Bone marrow smear · brightfield microscopy, 40× oil immersion.
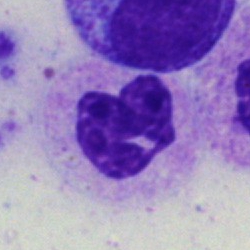
This is a segmented neutrophil.